40× oil immersion. Bone marrow aspirate smear
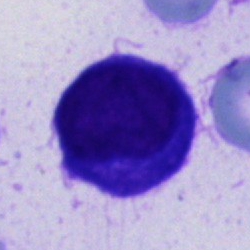 The morphological class is unidentifiable cell.